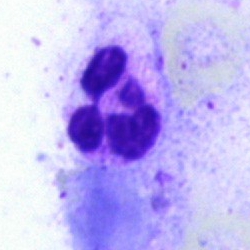
Bone marrow aspirate smear, cell at the center — segmented neutrophil.